Bone marrow smear: 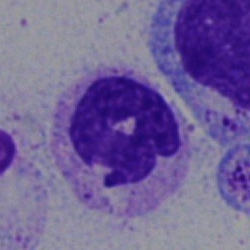
Morphology consistent with a neutrophil (segmented).